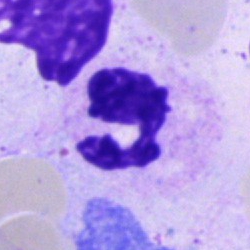 The cell type is neutrophil (segmented).